Bone marrow aspirate smear · Pappenheim-stained · 40× oil immersion — 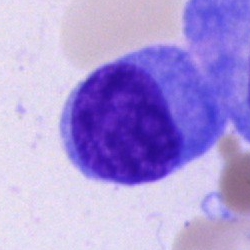Morphology — plasmacyte.